Brightfield microscopy, 40× oil immersion; bone marrow smear
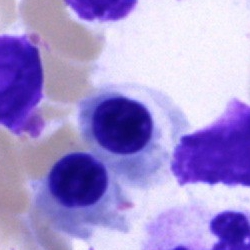

Nucleated red blood cell.